Field centered on one cell. Bone marrow smear. May-Grünwald-Giemsa stain
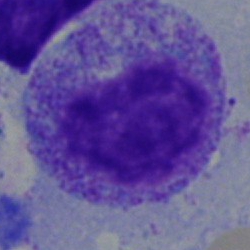Cell at the center identified as a myelocyte.